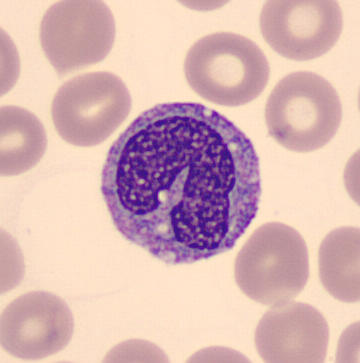

Image: Peripheral blood smear; automated cell imaging (CellaVision DM96); May-Grünwald-Giemsa-stained.
Monocyte.